250×250 px. Bone marrow aspirate smear
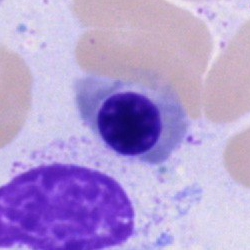 A nucleated red cell.